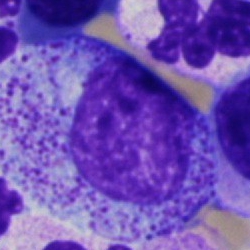 Single-cell crop from a bone marrow smear: promyelocyte.